Bone marrow smear
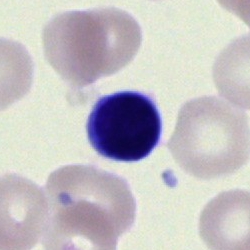
A lymphocyte.